Bone marrow aspirate smear: 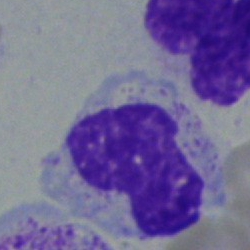
{"cell_type": "metamyelocyte", "lineage": "myeloid"}